Bone marrow smear:
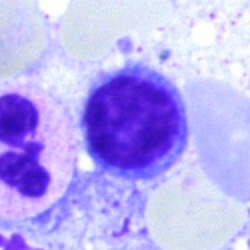

Morphological class = lymphocyte.